Bone marrow smear
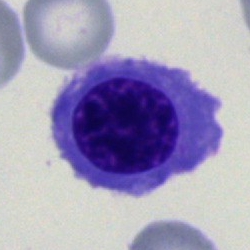
Cell — normoblast.